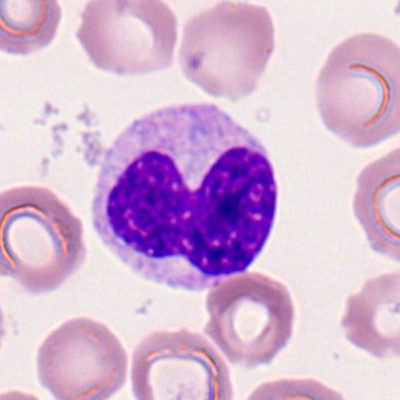Specimen: peripheral blood film.
Cell: polymorphonuclear neutrophil.
Lineage: myeloid.